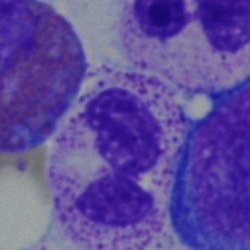 Q: What cell is this?
A: This is a segmented neutrophil.